Peripheral blood film
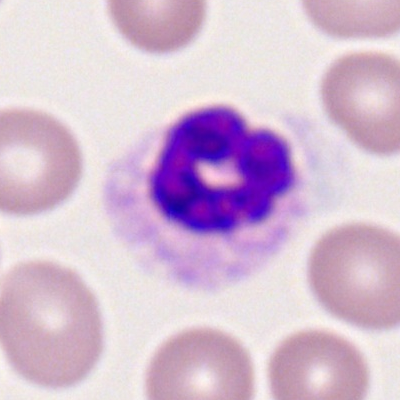

Cell at the center identified as a segmented neutrophil.